40× oil immersion; bone marrow aspirate smear:
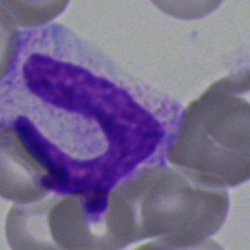
Showing a neutrophil (band).